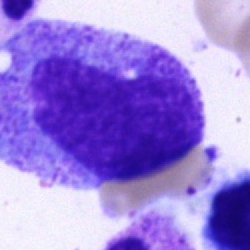

Q: What is the morphological classification of this cell?
A: Promyelocyte.